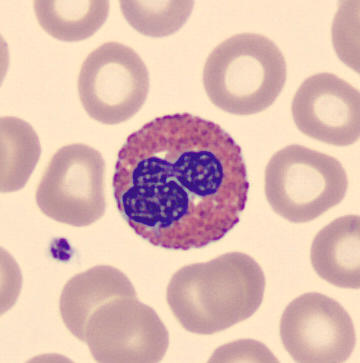

Q: What cell is this?
A: An eosinophilic granulocyte.
Image: Peripheral blood film.